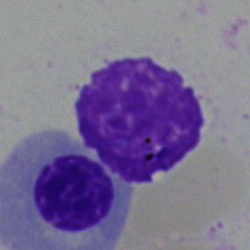 Specimen: bone marrow aspirate smear.
Cell: artefact.